Bone marrow smear.
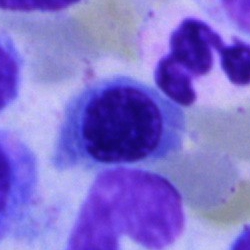
Classification = nucleated red blood cell.